Bone marrow aspirate smear.
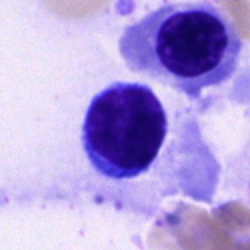
Specimen: bone marrow smear.
Morphological class: lymphocyte.